Bone marrow aspirate smear:
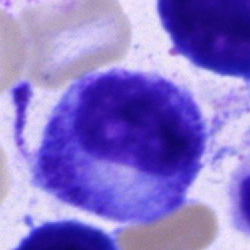
Q: What is shown here?
A: Progranulocyte.